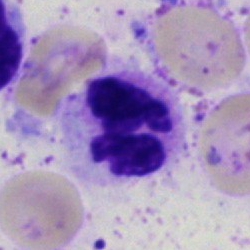

The cell is polymorphonuclear neutrophil.